Bone marrow smear:
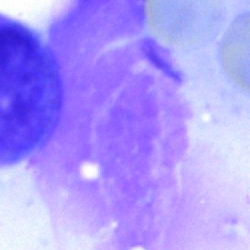Morphology consistent with an artefact.